250 by 250 pixels; bone marrow smear:
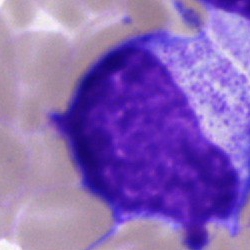

Specimen: bone marrow aspirate smear.
Morphological class: promyelocyte.